Bone marrow smear — 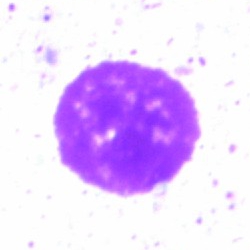
Classification: artefact.